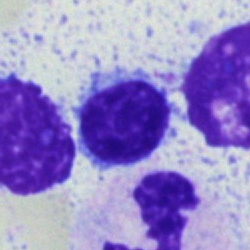 Specimen: bone marrow smear.
Classification: lymphocyte.
Lineage: lymphoid.